Bone marrow aspirate smear
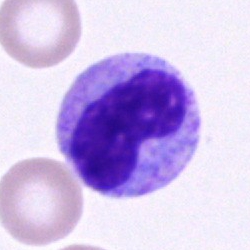

The cell shown is a metamyelocyte.